Bone marrow aspirate smear.
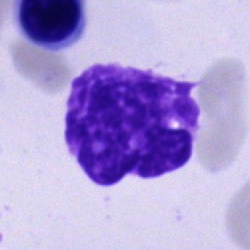 Q: What is shown here?
A: This is an artifact.